Bone marrow aspirate smear. 250×250 — 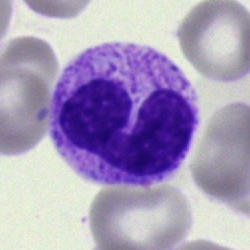
Specimen: bone marrow smear.
Cell type: stab cell.